May-Grünwald-Giemsa stain. Bone marrow smear — 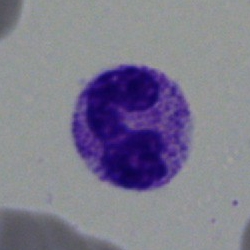
Cell = neutrophil (segmented).